Cropped around one cell. Bone marrow aspirate smear. Brightfield, 40× oil-immersion objective: 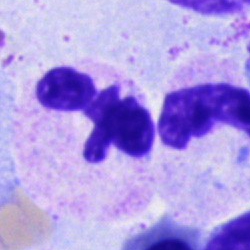Showing a segmented neutrophil.